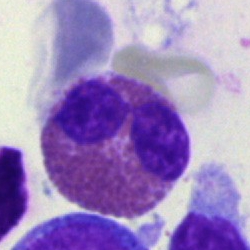

Showing an eosinophil.